Bone marrow aspirate smear: 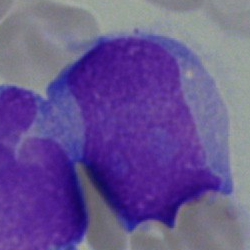 Specimen: bone marrow aspirate smear.
Morphological class: blast.